Peripheral blood film · Romanowsky-type stain
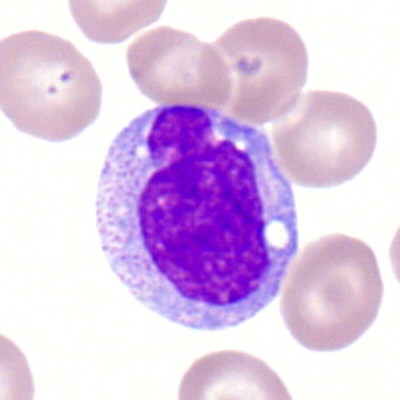

{"cell_type": "monocyte", "lineage": "myeloid"}